Bone marrow smear
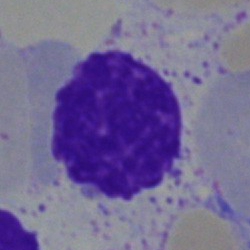 Q: What is shown here?
A: A plasmacyte.